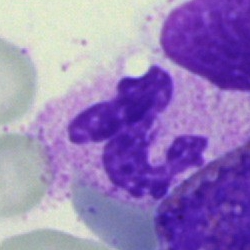 Bone marrow smear showing a neutrophil (segmented).